Peripheral blood smear: 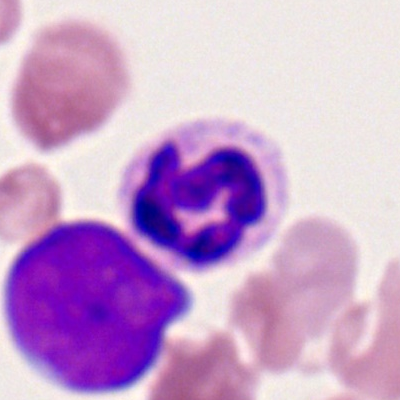
Cell at the center identified as a polymorphonuclear neutrophil.